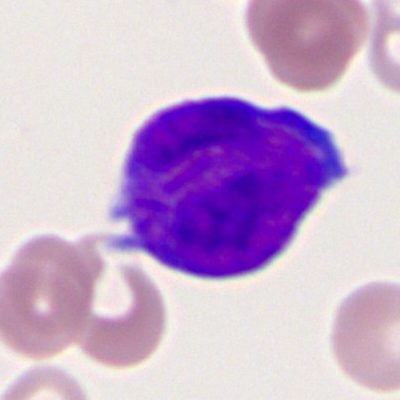Myeloblast.